Bone marrow smear.
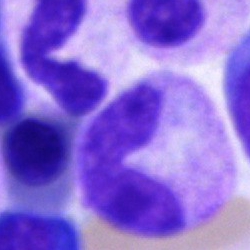Classification: stab cell.